Image size 250×250 · bone marrow smear:
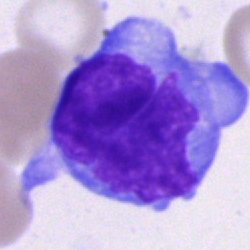 Morphology consistent with a blast cell.